Bone marrow smear — 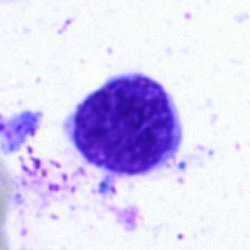 The morphological class is artefact.